Bone marrow smear:
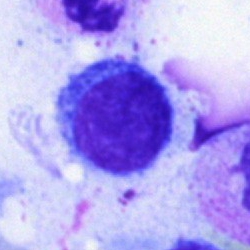Lymphocyte.